Peripheral blood film:
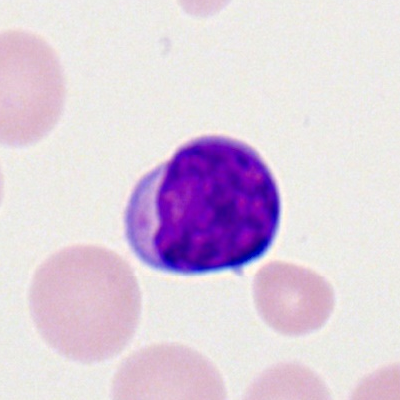Q: What type of cell is this?
A: It is a lymphocyte.